Bone marrow aspirate smear: 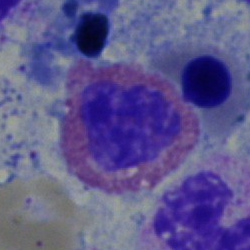

An eosinophilic granulocyte.